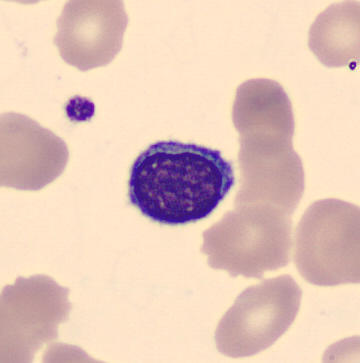

Cell — lymphocyte.

Preparation: Peripheral blood film.